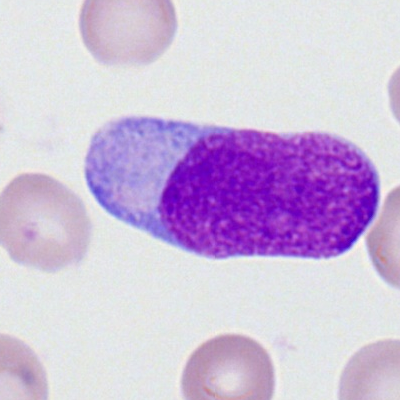

Showing a myeloblast.